Bone marrow aspirate smear.
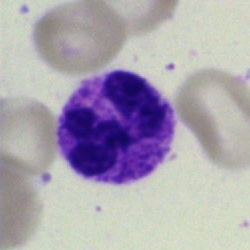

This is a segmented neutrophil.